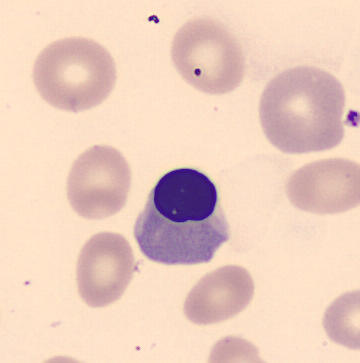
Q: What is the morphological classification of this cell?
A: This is a normoblast.